Bone marrow smear. Brightfield, 40× oil-immersion objective. May-Grünwald-Giemsa/Pappenheim stain:
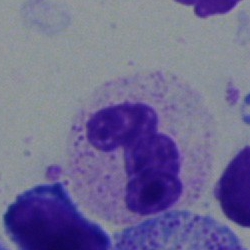

This is a neutrophil (segmented).